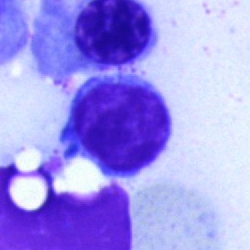
Q: What is shown here?
A: It is a lymphocyte.